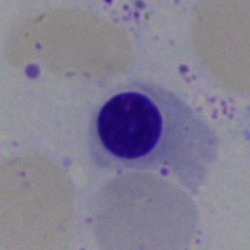 Bone marrow aspirate smear, cell at the center — nucleated red cell.